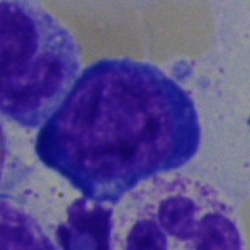Bone marrow aspirate smear, cell at the center — pronormoblast.